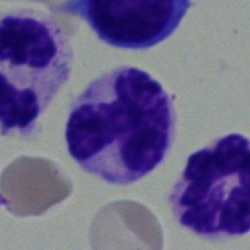

Q: Identify the cell.
A: A neutrophil (segmented).